Bone marrow aspirate smear — 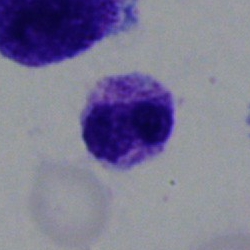

{"cell_type": "polymorphonuclear neutrophil", "lineage": "myeloid"}